Cell of interest centered in the field; brightfield microscopy, 40× oil immersion; bone marrow smear
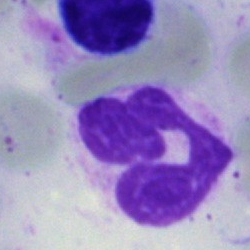

Polymorphonuclear neutrophil.